Bone marrow smear
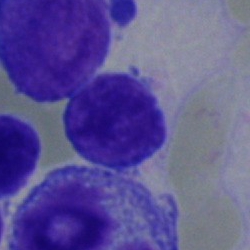

This is a blast cell.